40× oil immersion. 250 by 250 pixels. Bone marrow smear
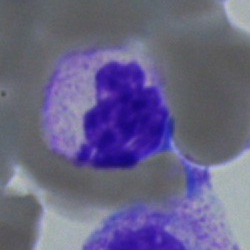

The cell shown is a polymorphonuclear neutrophil.